Peripheral blood smear · image size 400×400.
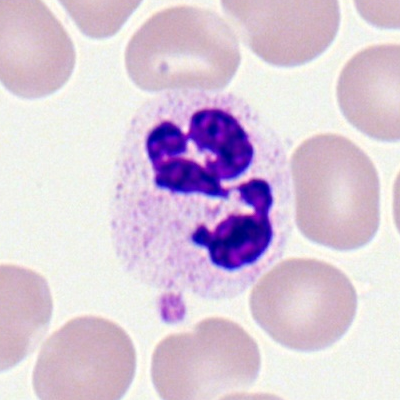

Classification — segmented neutrophil.